Bone marrow smear · cell of interest centered in the field · 250 by 250 pixels:
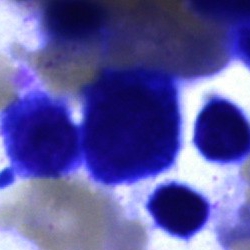

Cell — artefact.